Bone marrow aspirate smear:
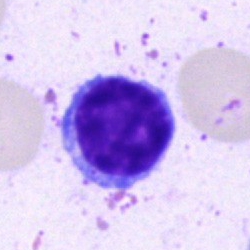Impression — lymphocyte.